40× oil immersion. Bone marrow aspirate smear
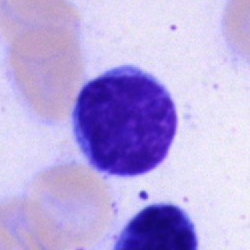Cell at the center identified as a lymphocyte.